40× oil immersion. Bone marrow smear:
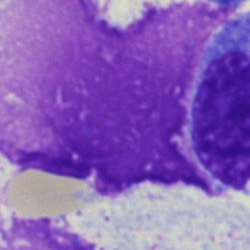{"cell_type": "artefact"}